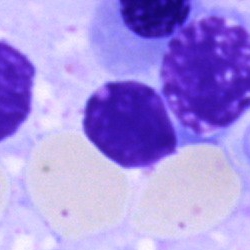
Impression → unidentifiable cell.